Bone marrow aspirate smear
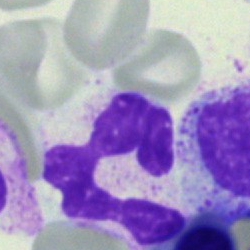
Showing a neutrophil (segmented).